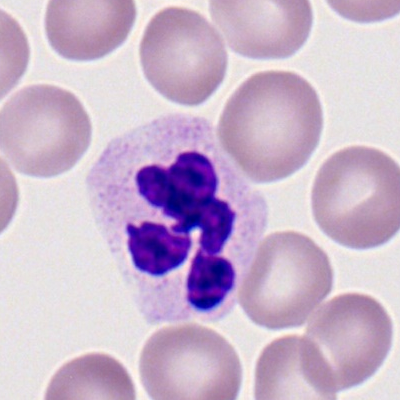

A segmented neutrophil.